Field centered on one cell; 40× oil immersion; bone marrow smear: 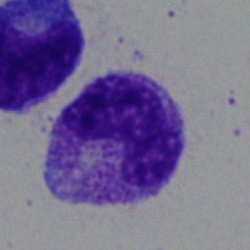Cell type = neutrophil (band).